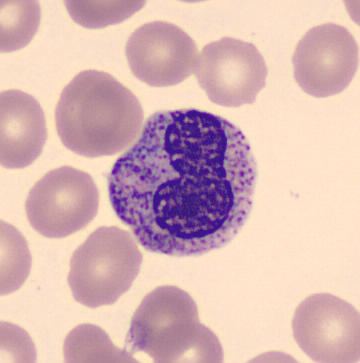Cell of interest centered in the field; peripheral blood smear. Metamyelocyte.